Bone marrow aspirate smear
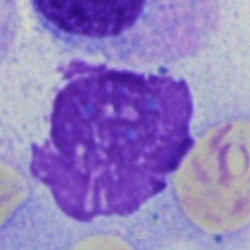
{"cell_type": "artifact"}